May-Grünwald-Giemsa stain. 250×250. Bone marrow smear — 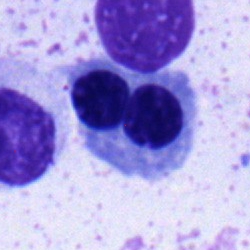Showing a normoblast.